Bone marrow aspirate smear · field centered on one cell · 250 by 250 pixels — 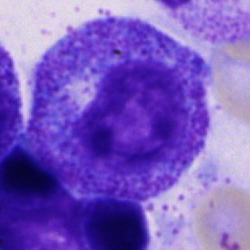
Promyelocyte.